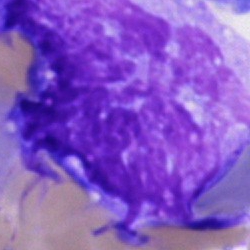The cell is artifact.